Bone marrow aspirate smear · 40× objective, oil immersion
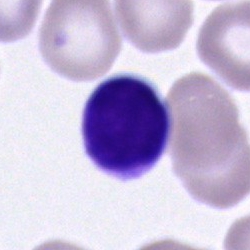

Morphology → lymphocyte.